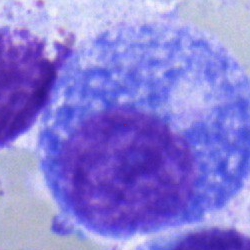
Single-cell crop from a bone marrow smear: promyelocyte.